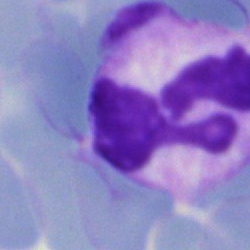 Morphology consistent with an artefact.